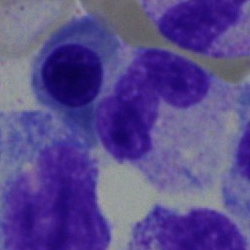
Q: Identify the cell.
A: A neutrophil (band).